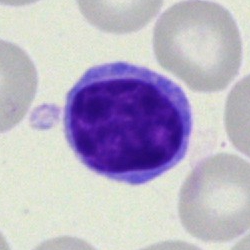

Specimen: bone marrow aspirate smear.
Cell: lymphocyte.